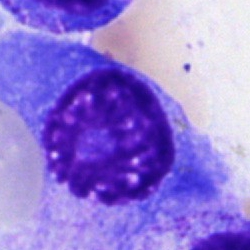 Bone marrow aspirate smear, cell at the center — plasma cell.